250×250 · bone marrow aspirate smear · MGG-stained
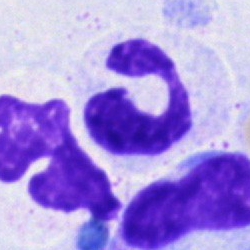
This is a polymorphonuclear neutrophil.